Bone marrow aspirate smear — 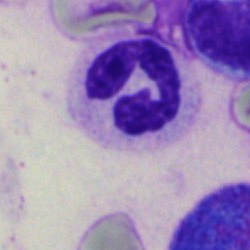 The cell is polymorphonuclear neutrophil.